Brightfield microscopy, 40× oil immersion; bone marrow aspirate smear; field centered on one cell: 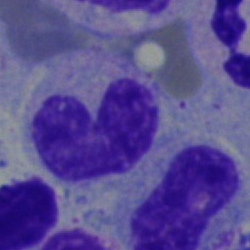

The cell is nucleated red blood cell.